Bone marrow smear.
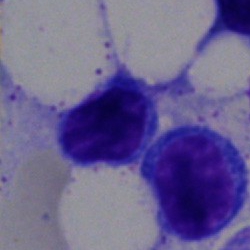 {"cell_type": "nucleated red cell", "lineage": "erythroid"}